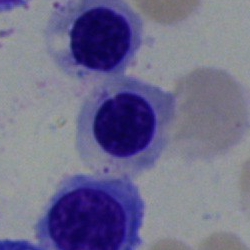
Showing an erythroblast.